Bone marrow aspirate smear — 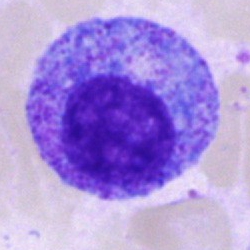

Cell at the center identified as a progranulocyte.